Bone marrow smear. MGG-stained. Field centered on one cell — 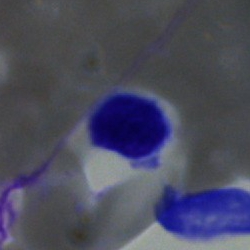A lymphocyte.